Peripheral blood smear
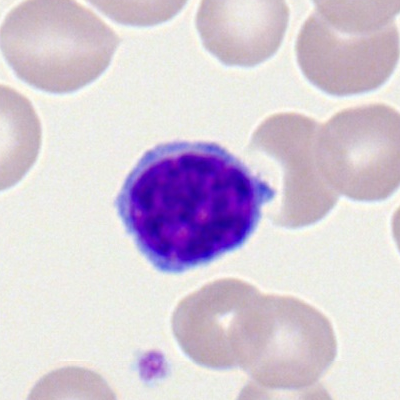

This is a typical lymphocyte.